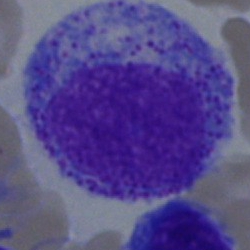 Morphological class — promyelocyte.